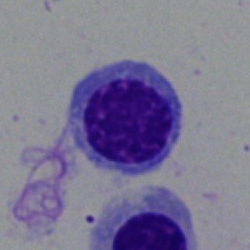Cell type: nucleated red cell.